Bone marrow aspirate smear.
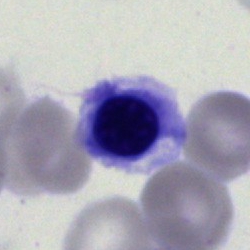 Classification — nucleated red cell.